May-Grünwald-Giemsa stain. Bone marrow aspirate smear.
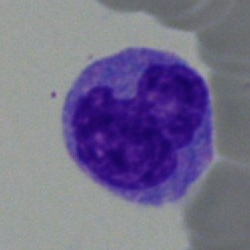Showing a monocyte.